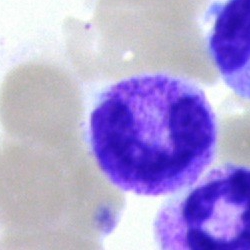
Morphological class — segmented neutrophil.